Bone marrow smear — 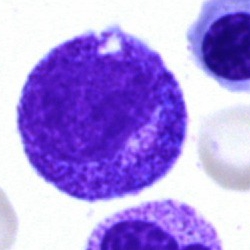Q: What cell is this?
A: It is a myelocyte.